Field centered on one cell; bone marrow smear.
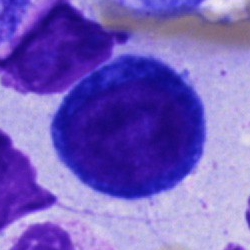
Showing a proerythroblast.